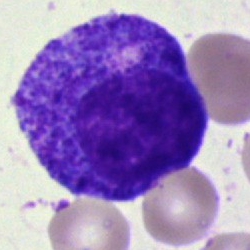 Classification: myelocyte.